Bone marrow aspirate smear — 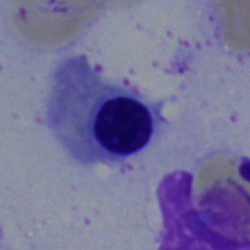 The cell type is nucleated red blood cell.